Bone marrow aspirate smear
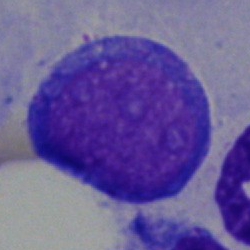

Q: What cell is this?
A: Proerythroblast.